Bone marrow aspirate smear:
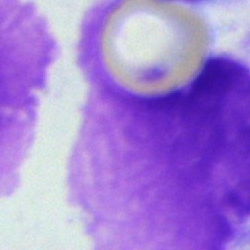
Cell at the center identified as an artifact.